Bone marrow smear
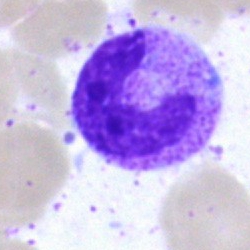Classification: metamyelocyte.